Image size 250×250; bone marrow aspirate smear: 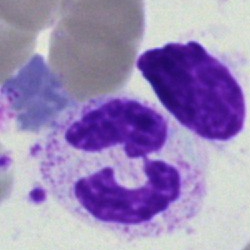
The cell shown is a polymorphonuclear neutrophil.